Bone marrow aspirate smear · 250×250 px · cropped around one cell:
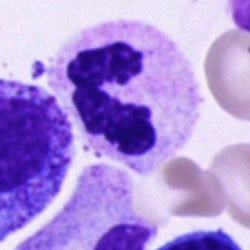
Cell: segmented neutrophil.